40× oil immersion. Bone marrow aspirate smear:
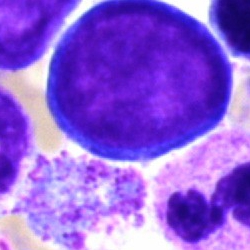A pronormoblast.